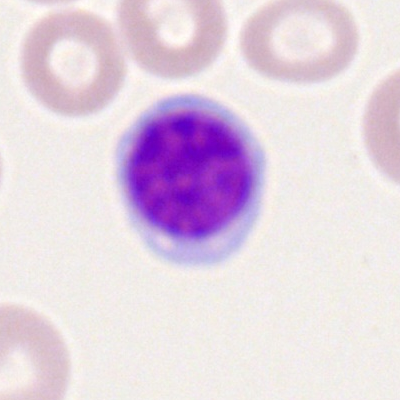This is a lymphocyte.